Brightfield, 100× oil-immersion objective. Cropped around one cell. Peripheral blood film.
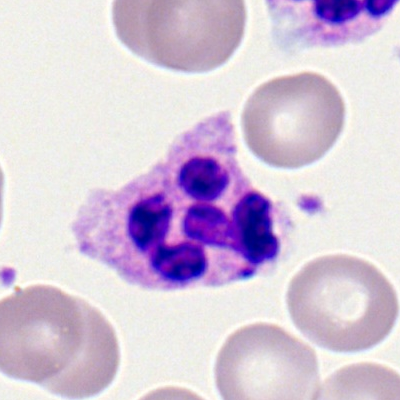 Q: Which cell type is shown here?
A: This is a segmented neutrophil.